May-Grünwald-Giemsa stain. 250×250 px. Bone marrow smear
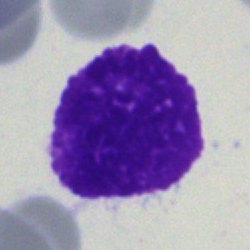This is an artifact.